360×363 px · peripheral blood film.
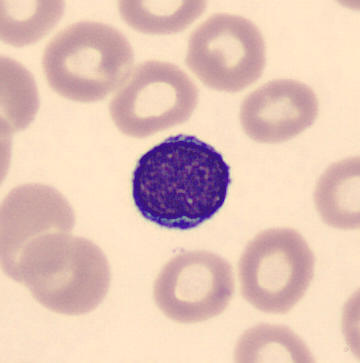

Q: What cell is this?
A: It is a lymphocyte.